Peripheral blood smear; image size 400×400: 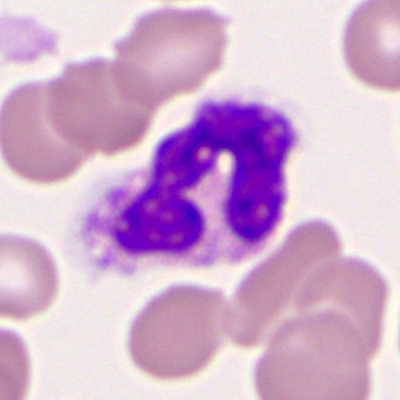 Neutrophil (segmented).